Bone marrow smear
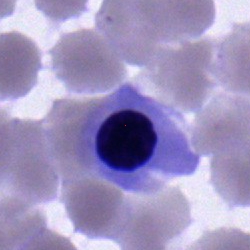 Specimen: bone marrow smear.
Cell: normoblast.